Bone marrow smear: 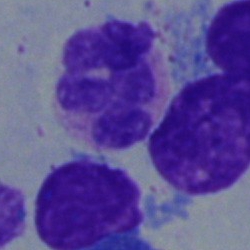

The classification is neutrophil (segmented).